Bone marrow aspirate smear: 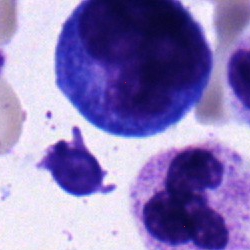

Cell type = monocyte.